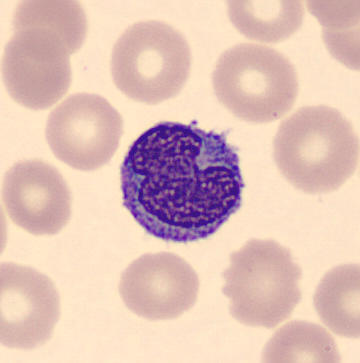

Identified as a monocyte.